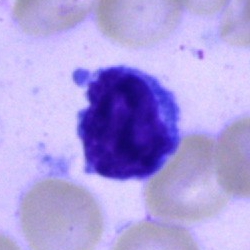 Impression — lymphocyte.